Bone marrow aspirate smear — 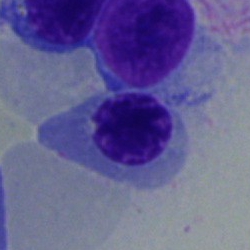Specimen: bone marrow aspirate smear.
Cell type: normoblast.
Lineage: erythroid.